Bone marrow smear
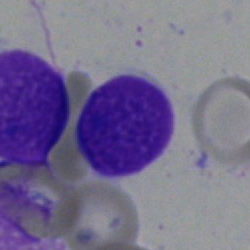

Morphological class = lymphocyte.